Bone marrow smear: 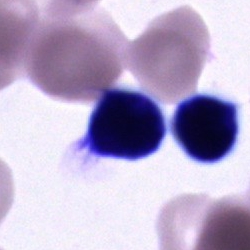
Specimen: bone marrow aspirate smear.
Cell type: unidentifiable cell.